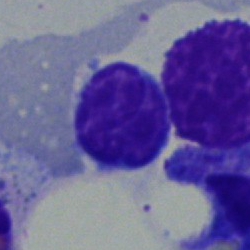Q: What type of cell is this?
A: A lymphocyte.